Bone marrow aspirate smear. 40× objective, oil immersion.
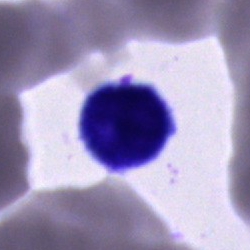 Showing an unidentifiable cell.